Bone marrow aspirate smear. May-Grünwald-Giemsa/Pappenheim stain — 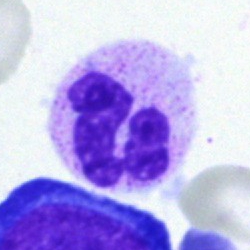

This is a neutrophil (segmented).